Bone marrow aspirate smear
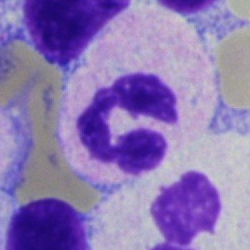
Morphological class — segmented neutrophil.